Bone marrow smear:
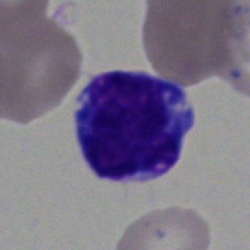The morphological class is blast.